Bone marrow aspirate smear. 40× objective, oil immersion. Field centered on one cell:
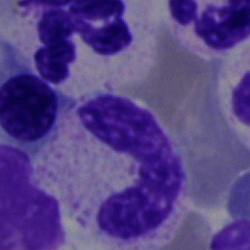 Morphology → band-form neutrophil.